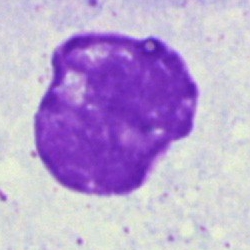 Morphological class = artefact.